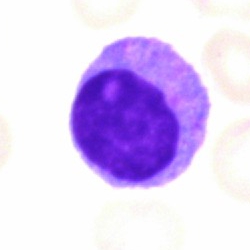
Cell = lymphocyte.